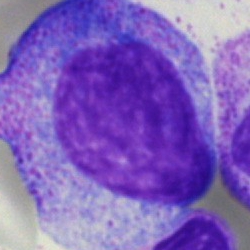
Morphological class = progranulocyte.